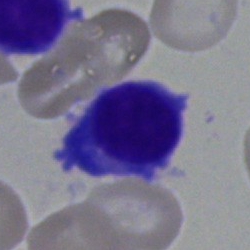Q: Which cell type is shown here?
A: A plasmacyte.